Bone marrow smear — 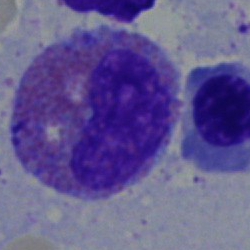This is an eosinophil.